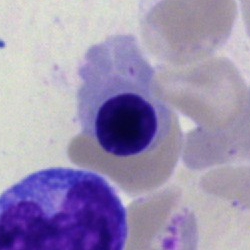 Q: What is shown here?
A: This is a nucleated red blood cell.